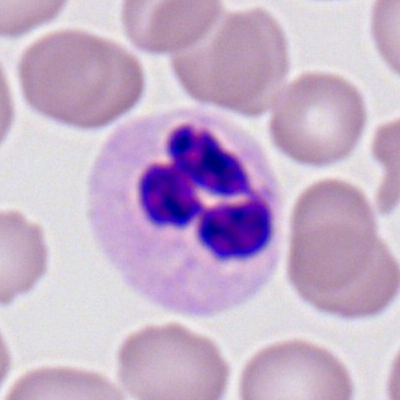 Morphology — segmented neutrophil.